Bone marrow smear. MGG-stained — 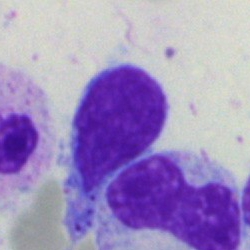
Classification — lymphocyte.